Bone marrow aspirate smear. Brightfield microscopy, 40× oil immersion:
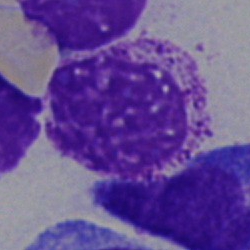The morphological class is myelocyte.